40× objective, oil immersion; field centered on one cell; bone marrow smear: 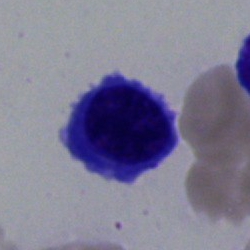Specimen: bone marrow aspirate smear.
Classification: nucleated red blood cell.
Lineage: erythroid.